Bone marrow smear:
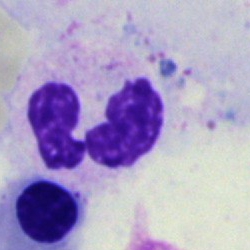

Q: Which cell type is shown here?
A: A segmented neutrophil.